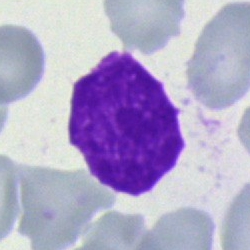
Specimen: bone marrow smear.
Classification: artifact.